Bone marrow aspirate smear.
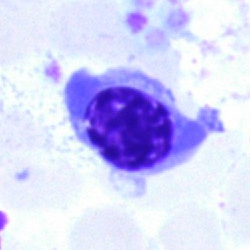

Impression → nucleated red blood cell.